Bone marrow aspirate smear — 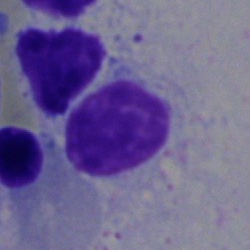Artefact.